Bone marrow smear: 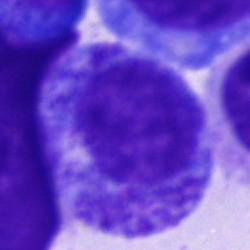
This is a promyelocyte.